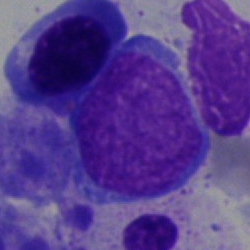
The classification is lymphocyte.